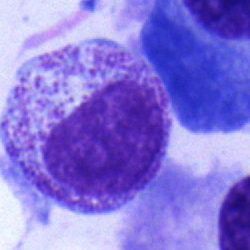 {"cell_type": "myelocyte", "lineage": "myeloid"}